Imaged on a CellaVision DM96 analyser · May-Grünwald-Giemsa-stained · peripheral blood smear: 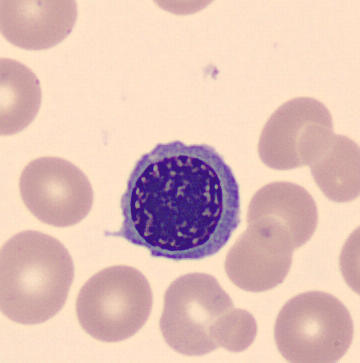

Cell type = nucleated red blood cell.